Peripheral blood smear — 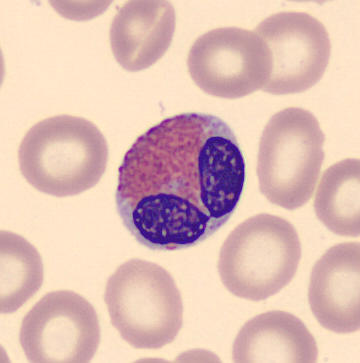 The cell type is eosinophilic granulocyte.